Bone marrow smear; brightfield microscopy, 40× oil immersion.
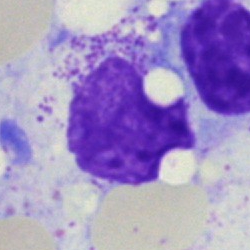Cell at the center identified as an artifact.